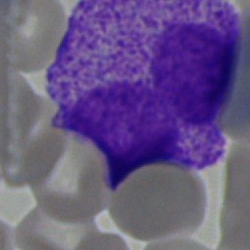Bone marrow smear showing a blast.